May-Grünwald-Giemsa/Pappenheim stain; bone marrow aspirate smear; 250×250 px
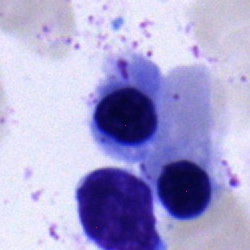Q: Which cell type is shown here?
A: This is a nucleated red cell.